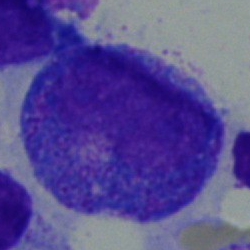 Specimen: bone marrow aspirate smear.
Classification: progranulocyte.